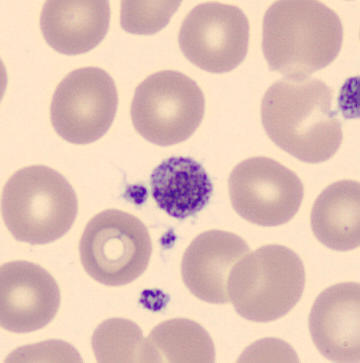 Cell type — thrombocyte.